250×250; bone marrow aspirate smear.
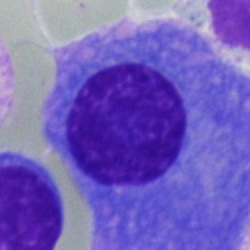 Morphology consistent with a plasma cell.